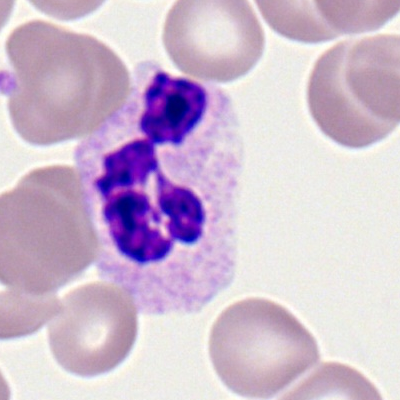 The cell shown is a segmented neutrophil.